Bone marrow smear:
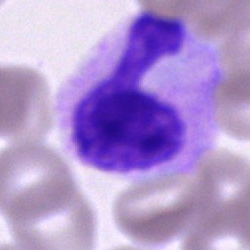 Cell at the center identified as a neutrophil (segmented).